Brightfield microscopy, 40× oil immersion · Pappenheim-stained · bone marrow smear
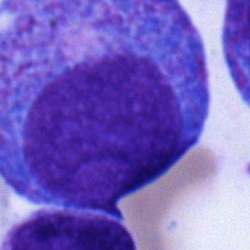
Q: What cell is this?
A: A progranulocyte.